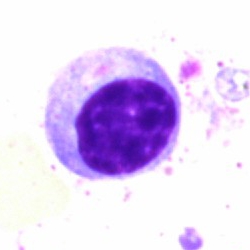Bone marrow aspirate smear, cell at the center — lymphocyte.